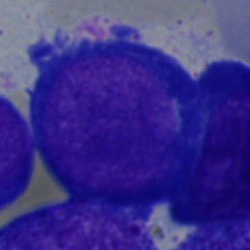Morphological class = proerythroblast.